Bone marrow aspirate smear: 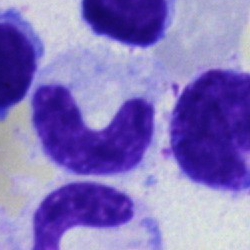 Specimen: bone marrow smear.
Classification: stab cell.
Lineage: myeloid.